Bone marrow smear · brightfield microscopy, 40× oil immersion.
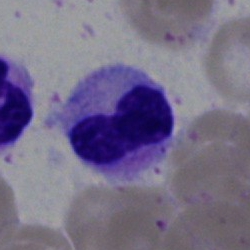
The morphological class is stab cell.